Bone marrow aspirate smear: 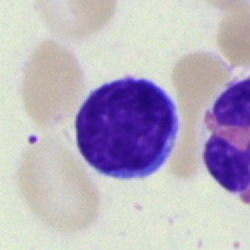 {"cell_type": "lymphocyte", "lineage": "lymphoid"}